Bone marrow aspirate smear. Pappenheim-stained — 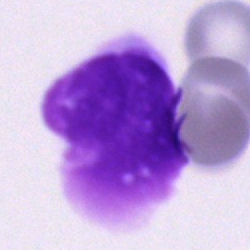The cell shown is an artefact.